Bone marrow aspirate smear: 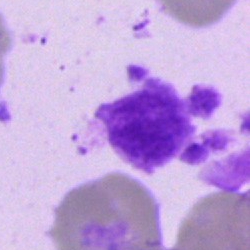

Morphology consistent with an artefact.